Brightfield microscopy, 40× oil immersion; bone marrow smear: 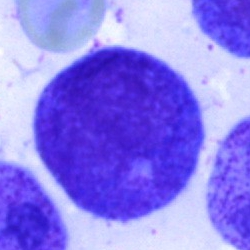

Q: What cell is this?
A: This is a progranulocyte.